Bone marrow aspirate smear:
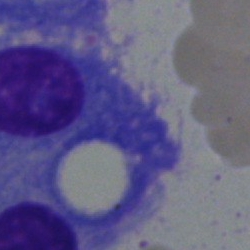 Showing a plasma cell.